Bone marrow smear — 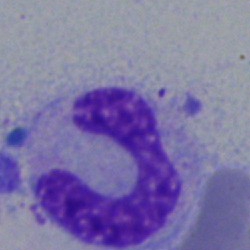Morphology consistent with a stab cell.